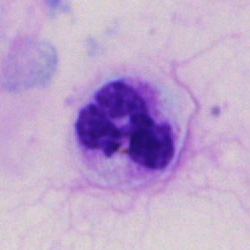

The cell shown is a neutrophil (segmented).